Bone marrow aspirate smear:
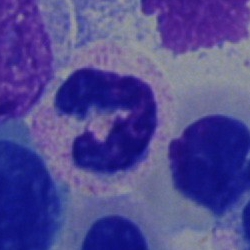 Cell at the center identified as a polymorphonuclear neutrophil.